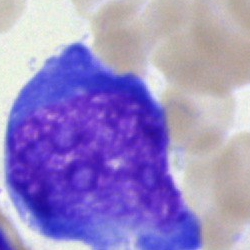Classification: blast.